MGG-stained; bone marrow aspirate smear.
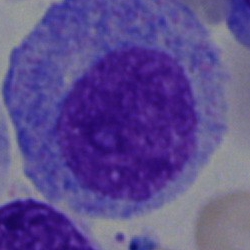

Cell type: progranulocyte.